Bone marrow smear — 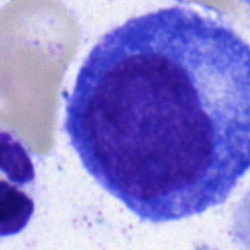

This is a progranulocyte.